Bone marrow smear — 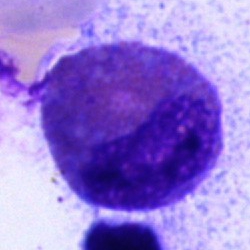
Eosinophil.